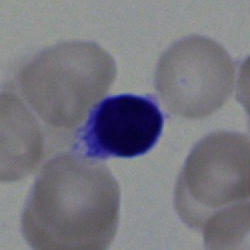
Cell type — lymphocyte.